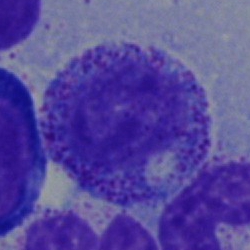Q: What type of cell is this?
A: It is a myelocyte.